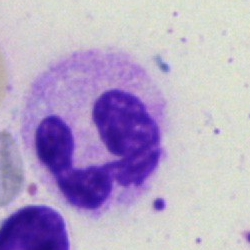 Specimen: bone marrow aspirate smear.
Morphological class: polymorphonuclear neutrophil.
Lineage: myeloid.